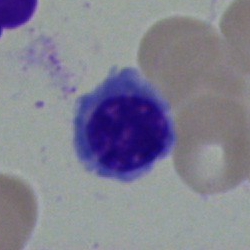
Q: What is the morphological classification of this cell?
A: This is a normoblast.